Bone marrow smear
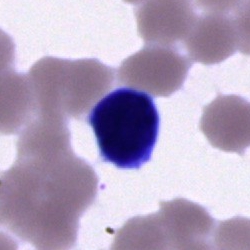

Morphological class: artefact.